250 by 250 pixels · bone marrow aspirate smear: 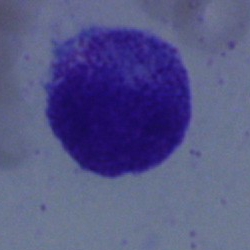Q: Which cell type is shown here?
A: A progranulocyte.